Bone marrow smear.
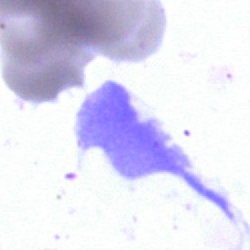

Q: What is shown here?
A: This is an artefact.